Bone marrow aspirate smear · cell of interest centered in the field
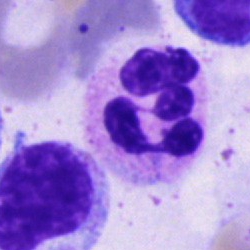The morphological class is neutrophil (segmented).